Bone marrow aspirate smear
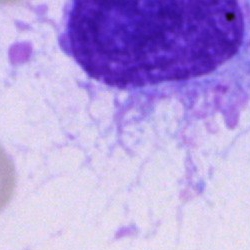
The cell shown is an artifact.